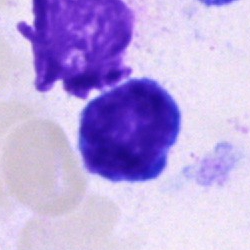Single-cell crop from a bone marrow smear: lymphocyte.